Bone marrow aspirate smear.
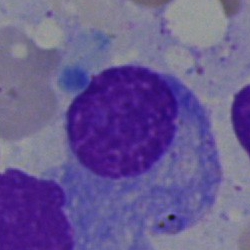

Classification — plasma cell.